Bone marrow aspirate smear · brightfield, 40× oil-immersion objective.
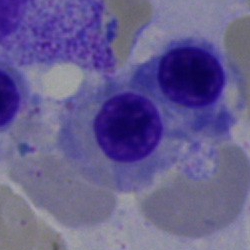Cell at the center identified as an erythroblast.